Bone marrow smear · Pappenheim-stained.
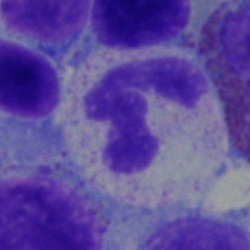 Morphology → polymorphonuclear neutrophil.